Bone marrow smear:
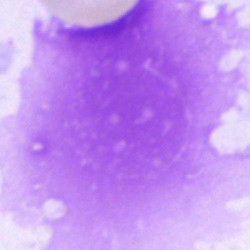 Morphology consistent with an artifact.